Bone marrow aspirate smear. Brightfield, 40× oil-immersion objective. 250 by 250 pixels.
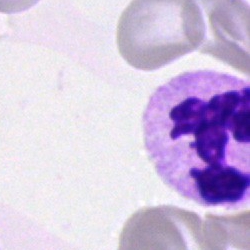
This is a neutrophil (segmented).